Bone marrow smear; single-cell crop — 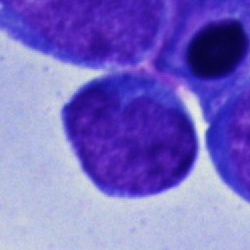
Morphological class: lymphocyte.